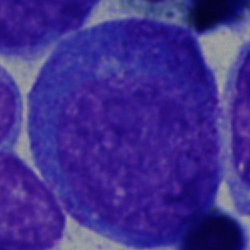 Q: Identify the cell.
A: A promyelocyte.